May-Grünwald-Giemsa/Pappenheim stain · bone marrow smear — 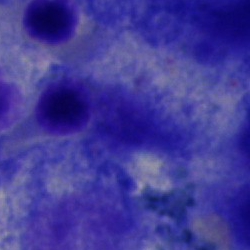
Q: What is shown here?
A: Artefact.